Bone marrow smear — 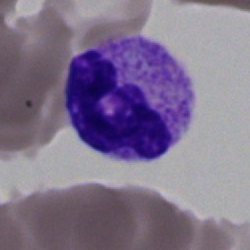 {"cell_type": "segmented neutrophil", "lineage": "myeloid"}